MGG-stained. Bone marrow smear:
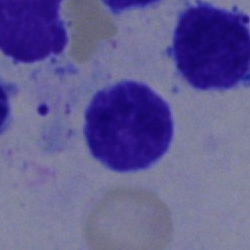 Showing a lymphocyte.